Bone marrow smear. 250×250 px
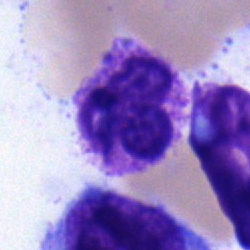
This is a polymorphonuclear neutrophil.